Bone marrow smear; 40× oil immersion; MGG-stained: 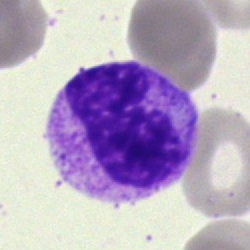 Specimen: bone marrow smear.
Morphological class: band neutrophil.
Lineage: myeloid.